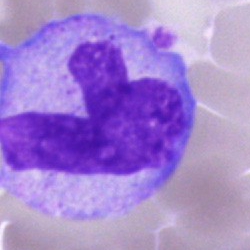

Morphological class = monocyte.